Bone marrow smear; MGG-stained
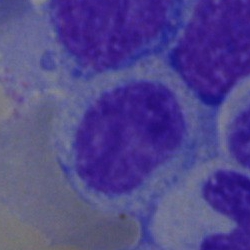 Specimen: bone marrow aspirate smear.
Morphological class: myelocyte.
Lineage: myeloid.